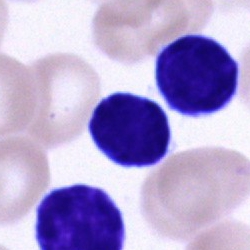Q: Identify the cell.
A: A lymphocyte.